Field centered on one cell · bone marrow smear
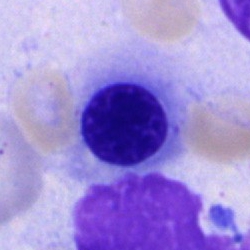

Cell type: nucleated red blood cell.